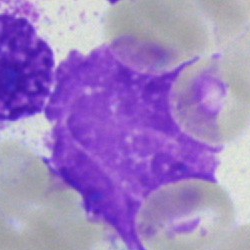
{"cell_type": "artefact"}